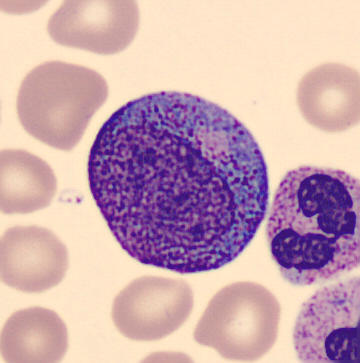
From a peripheral blood smear: a progranulocyte.